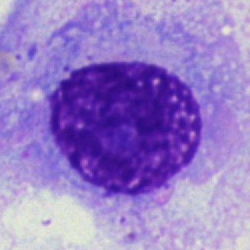

Classification = artefact.